Bone marrow smear · single-cell crop
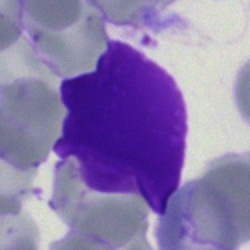

The cell is artefact.